Bone marrow smear
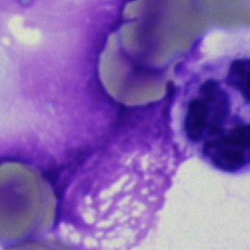

The cell shown is an artefact.